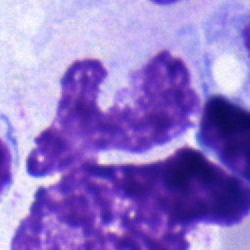

Q: What cell is this?
A: Stab cell.